Pappenheim-stained. Bone marrow smear. 250×250 px
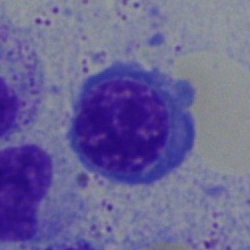The cell shown is an erythroblast.